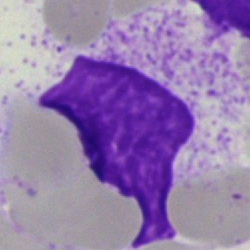Showing an artifact.